Bone marrow smear
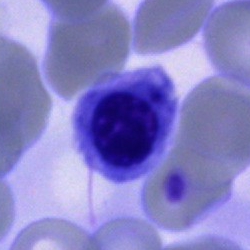

Morphological class = nucleated red cell.